Bone marrow smear:
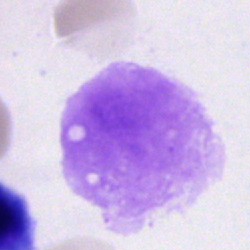 Morphological class = artifact.